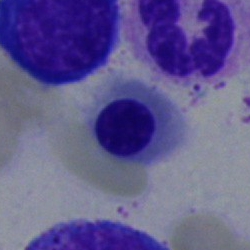

Impression — erythroblast.